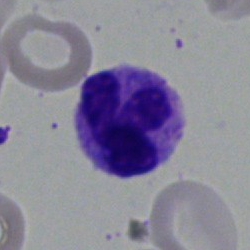Classification: neutrophil (segmented).